Bone marrow smear: 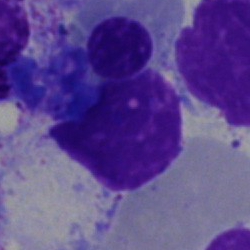 This is an artefact.